Bone marrow smear · cropped around one cell · brightfield, 40× oil-immersion objective
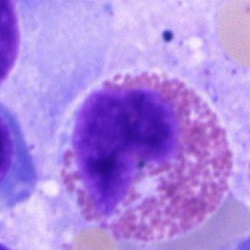
Q: What cell is this?
A: An eosinophilic granulocyte.